Bone marrow aspirate smear
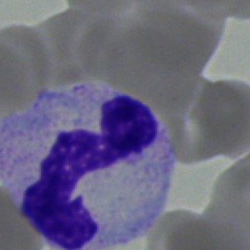

Cell at the center identified as a neutrophil (segmented).